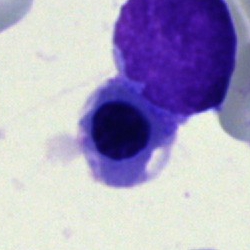

Bone marrow aspirate smear, cell at the center — nucleated red cell.